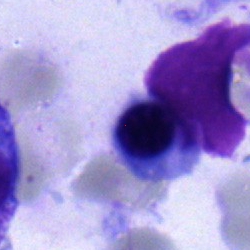 The morphological class is nucleated red cell.